Bone marrow aspirate smear; Pappenheim-stained; 250 by 250 pixels
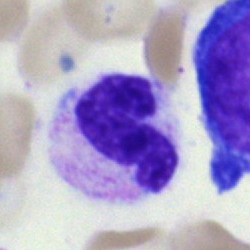
Impression — stab cell.